Bone marrow smear — 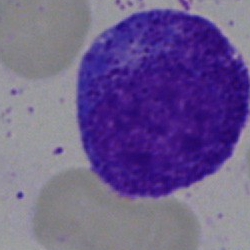 Morphology consistent with a promyelocyte.